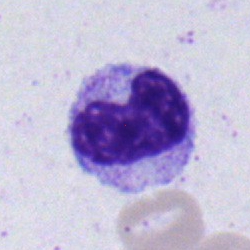 Cell at the center identified as a metamyelocyte.